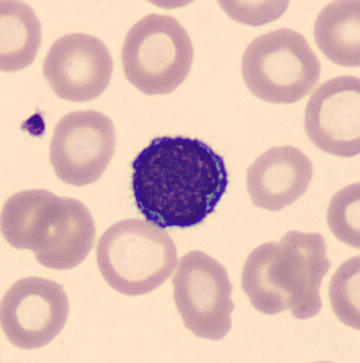

Image: Peripheral blood film.
The cell shown is a lymphocyte.